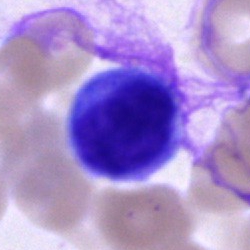
Q: What is the morphological classification of this cell?
A: Unidentifiable cell.